Bone marrow aspirate smear: 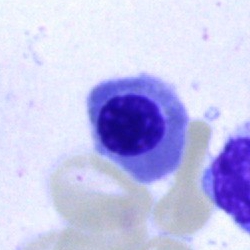
Specimen: bone marrow smear.
Cell type: nucleated red blood cell.